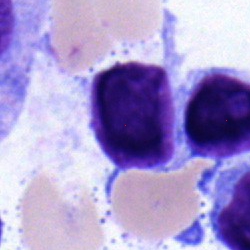Q: What is shown here?
A: This is a lymphocyte.